Romanowsky-type stain; peripheral blood smear.
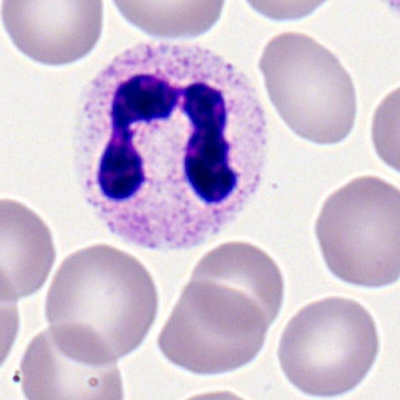 The cell is neutrophil (segmented).